250 by 250 pixels; bone marrow aspirate smear; cropped around one cell.
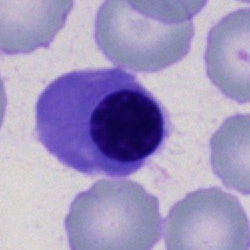Morphology → nucleated red blood cell.